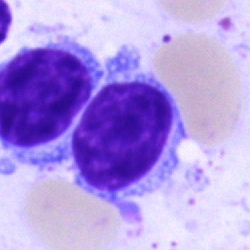

Specimen: bone marrow smear.
Classification: lymphocyte.
Lineage: lymphoid.